Bone marrow smear:
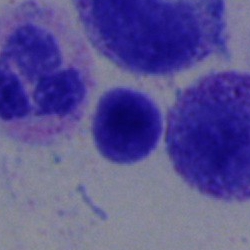

This is a lymphocyte.